Peripheral blood smear: 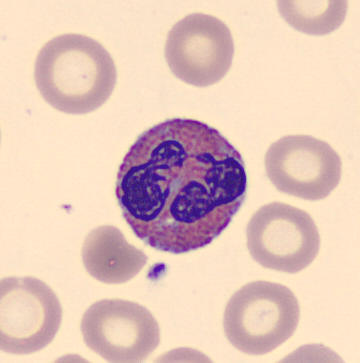 Q: Identify the cell.
A: This is an eosinophil.